Pappenheim-stained. Bone marrow aspirate smear. Cropped around one cell.
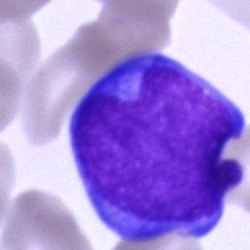 Impression — blast.